Bone marrow smear.
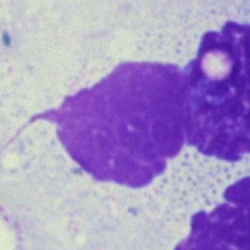
Showing an artifact.